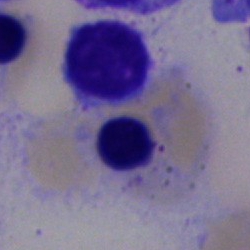Classification — nucleated red cell.